Bone marrow smear
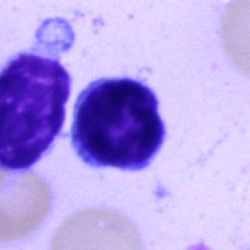{"cell_type": "lymphocyte", "lineage": "lymphoid"}